Bone marrow smear — 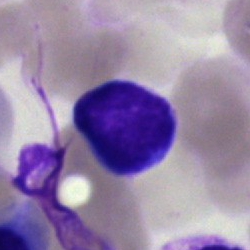 The cell is lymphocyte.